Bone marrow aspirate smear; MGG-stained.
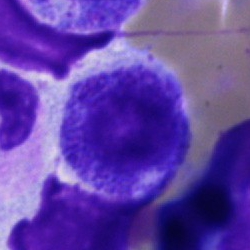 A progranulocyte.